250×250 px. Bone marrow aspirate smear
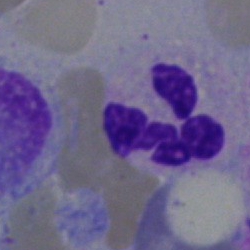

Q: What type of cell is this?
A: Polymorphonuclear neutrophil.